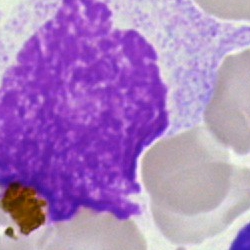

Q: What is shown here?
A: Artifact.